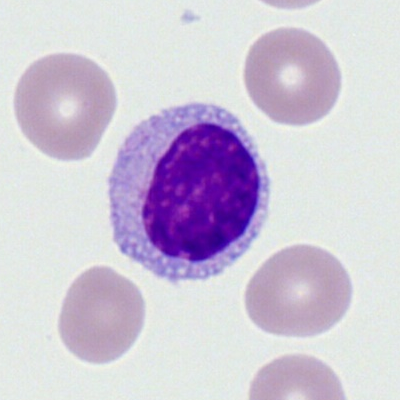
The classification is typical lymphocyte.